Brightfield, 40× oil-immersion objective. Bone marrow smear.
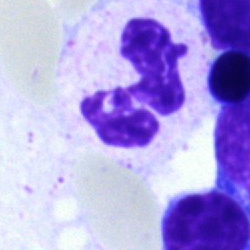

A segmented neutrophil.